Cell of interest centered in the field. Bone marrow smear
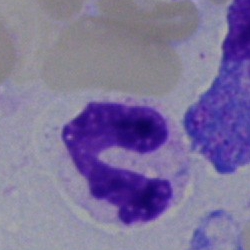
{"cell_type": "polymorphonuclear neutrophil"}